Bone marrow smear.
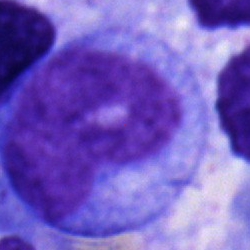 Morphological class: monocyte.